Bone marrow aspirate smear: 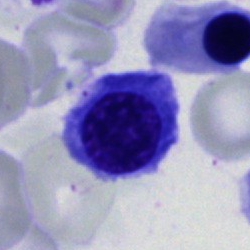 Morphological class — nucleated red blood cell.